Peripheral blood film. Cropped around one cell:
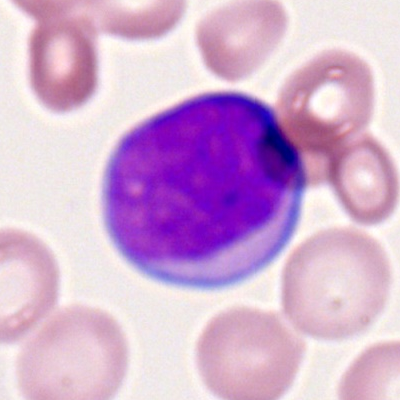

{"cell_type": "myeloblast", "lineage": "myeloid"}